Bone marrow smear — 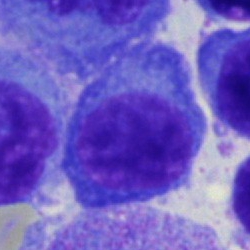
Morphology consistent with a plasma cell.